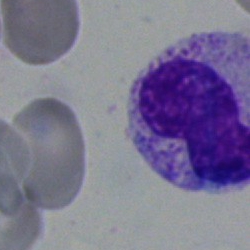
Q: What is shown here?
A: Neutrophil (segmented).